Brightfield microscopy, 40× oil immersion · cropped around one cell · bone marrow aspirate smear
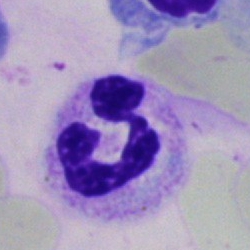

Specimen: bone marrow aspirate smear.
Classification: polymorphonuclear neutrophil.